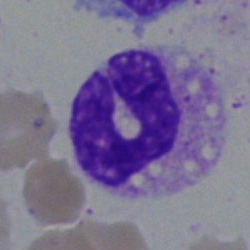

The classification is band neutrophil.